250×250; bone marrow aspirate smear
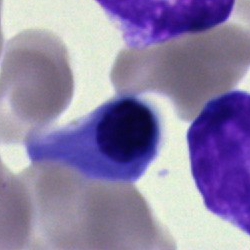 This is a nucleated red cell.